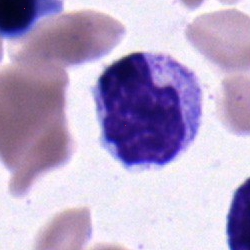 Q: What is the morphological classification of this cell?
A: Myelocyte.